Bone marrow smear.
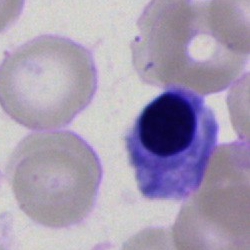Morphology consistent with a normoblast.